Bone marrow smear.
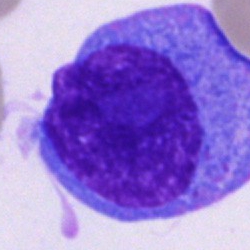

This is a plasma cell.